Brightfield, 40× oil-immersion objective; bone marrow smear: 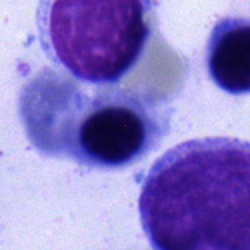
Specimen: bone marrow smear.
Classification: nucleated red blood cell.